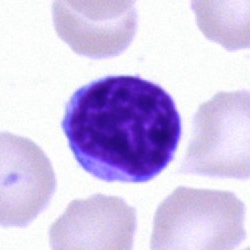

A lymphocyte.